Bone marrow aspirate smear: 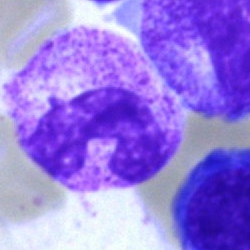 Morphology → polymorphonuclear neutrophil.